Bone marrow aspirate smear:
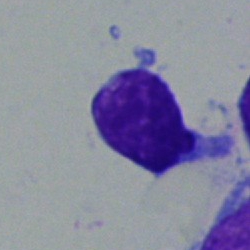
Showing a lymphocyte.